Bone marrow aspirate smear — 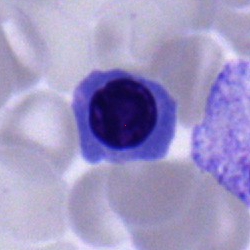 Morphology — normoblast.